Bone marrow smear.
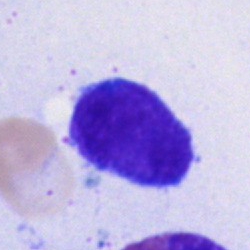 Cell: lymphocyte.